Pappenheim-stained. Bone marrow aspirate smear.
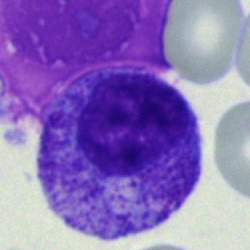
A myelocyte.